Bone marrow aspirate smear — 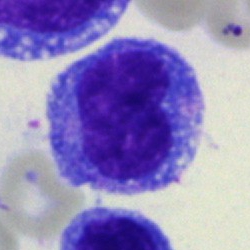

Morphology — monocyte.